Bone marrow smear; brightfield, 40× oil-immersion objective — 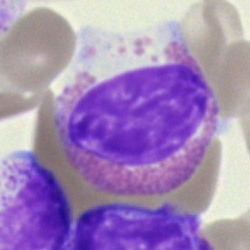 An eosinophil.